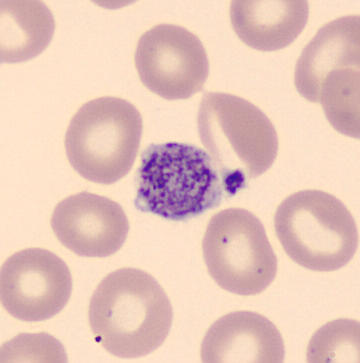
From a peripheral blood smear: a thrombocyte.